Peripheral blood film
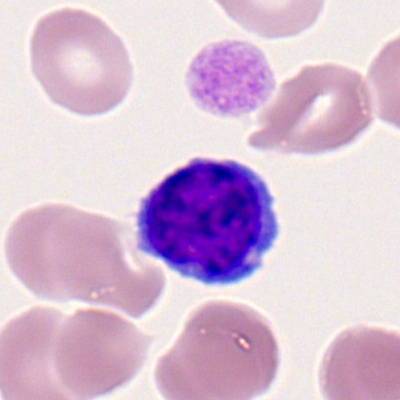

Morphological class — lymphocyte.